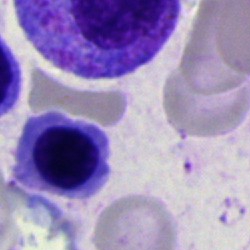The morphological class is erythroblast.